Bone marrow aspirate smear. 250 by 250 pixels. May-Grünwald-Giemsa stain — 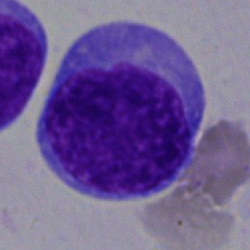
Cell at the center identified as a blast.